Image size 250×250. Cell of interest centered in the field. Bone marrow aspirate smear:
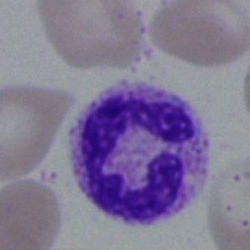 {"cell_type": "neutrophil (segmented)", "lineage": "myeloid"}